Bone marrow smear; field centered on one cell; May-Grünwald-Giemsa stain
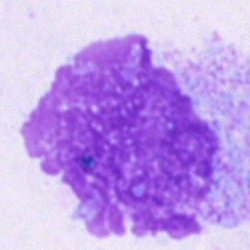
Cell at the center identified as an artifact.